100× objective, oil immersion; peripheral blood smear; field centered on one cell:
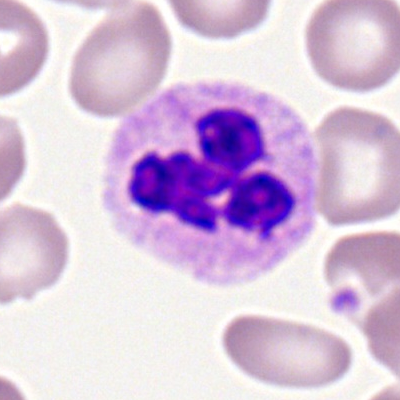

Specimen: peripheral blood smear.
Cell: neutrophil (segmented).
Lineage: myeloid.